Peripheral blood smear
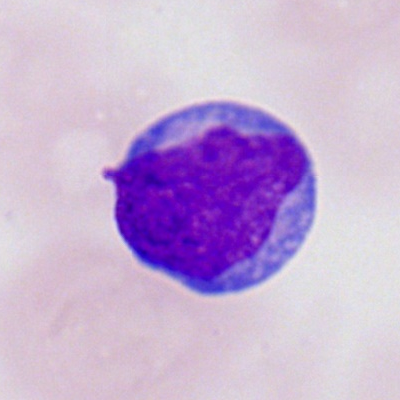
Morphological class = myeloid blast.